Bone marrow aspirate smear
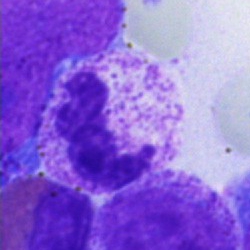

{"cell_type": "segmented neutrophil", "lineage": "myeloid"}